Bone marrow smear. Brightfield, 40× oil-immersion objective — 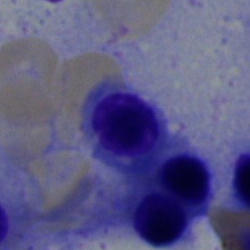
Q: What is the morphological classification of this cell?
A: It is a nucleated red blood cell.